Bone marrow aspirate smear:
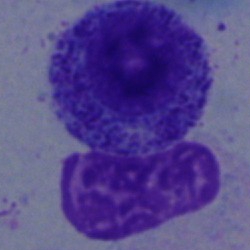
Specimen: bone marrow aspirate smear.
Morphological class: myelocyte.